Bone marrow aspirate smear — 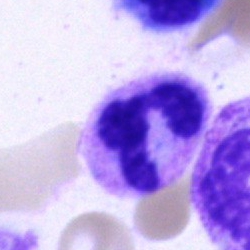

Q: Identify the cell.
A: A neutrophil (segmented).